Peripheral blood smear — 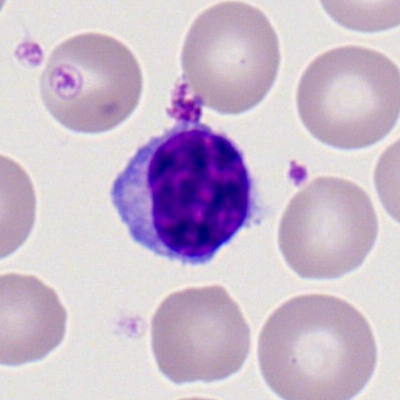 Morphological class: lymphocyte.